Cell of interest centered in the field · bone marrow smear
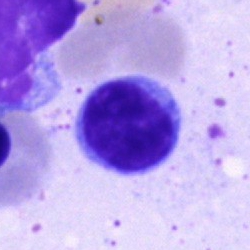 Morphology — lymphocyte.